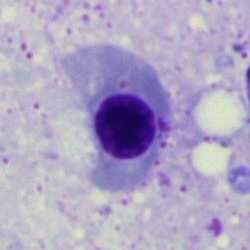Specimen: bone marrow smear.
Morphological class: normoblast.
Lineage: erythroid.